Pappenheim-stained; bone marrow aspirate smear; 250 by 250 pixels: 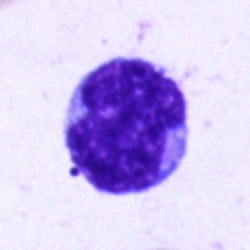
{"cell_type": "blast"}